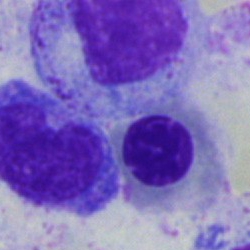Morphology — erythroblast.